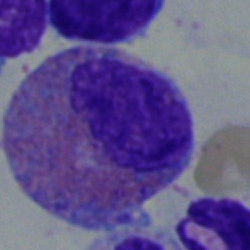Classification = eosinophil.